Bone marrow smear · MGG-stained: 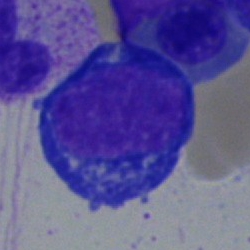
Q: What cell is this?
A: It is a proerythroblast.